Bone marrow smear: 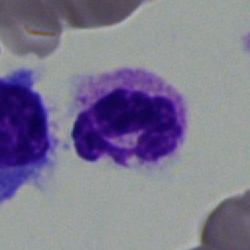 Specimen: bone marrow aspirate smear.
Cell: polymorphonuclear neutrophil.
Lineage: myeloid.